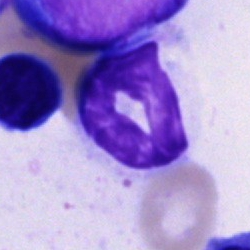Q: Which cell type is shown here?
A: Unidentifiable cell.